Bone marrow smear — 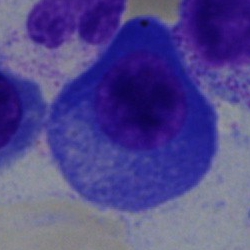

Morphology → plasma cell.